250 by 250 pixels. Bone marrow smear. Pappenheim-stained:
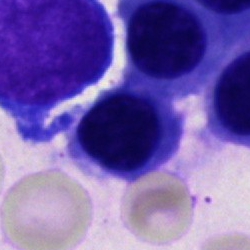 Q: What cell is this?
A: A nucleated red blood cell.